Peripheral blood film.
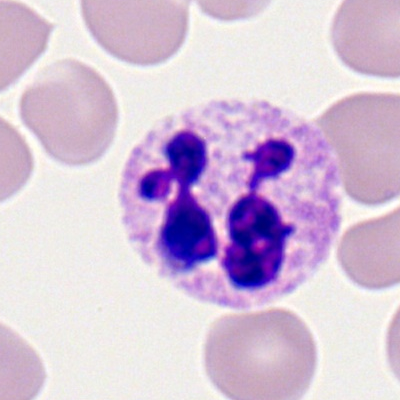 Specimen: peripheral blood film.
Classification: neutrophil (segmented).
Lineage: myeloid.